Peripheral blood film — 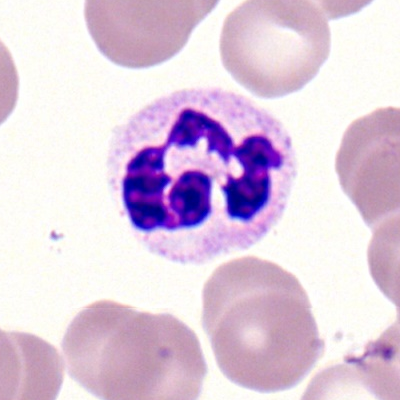Morphology consistent with a segmented neutrophil.